Peripheral blood film:
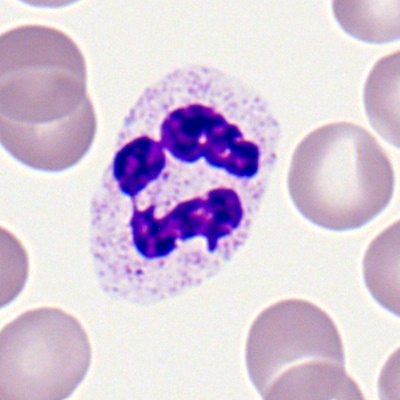
Q: What type of cell is this?
A: This is a polymorphonuclear neutrophil.